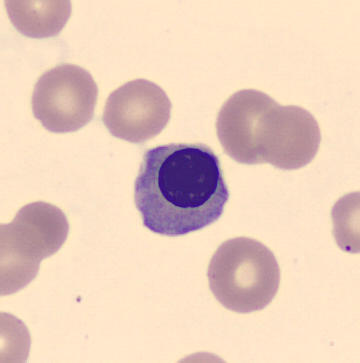

Preparation: 360 by 363 pixels. Peripheral blood smear.

The cell shown is an erythroblast.